Bone marrow aspirate smear.
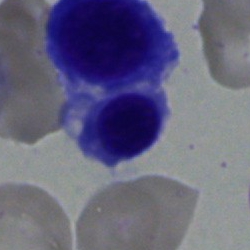

Normoblast.